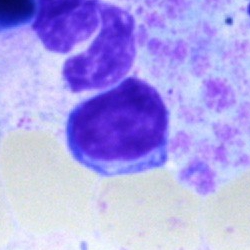
Single-cell crop from a bone marrow smear: lymphocyte.